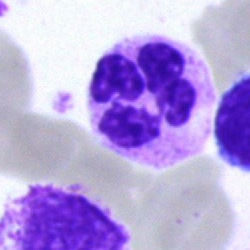

Specimen: bone marrow aspirate smear.
Classification: segmented neutrophil.